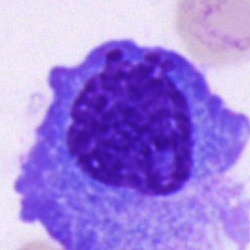
Cell type — plasma cell.